Bone marrow aspirate smear:
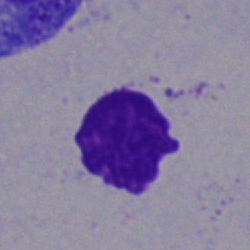 Artifact.